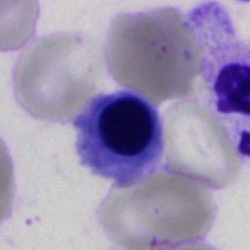Specimen: bone marrow aspirate smear.
Cell type: normoblast.
Lineage: erythroid.